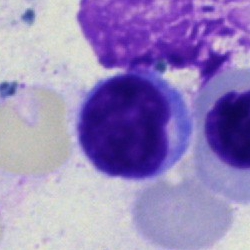
Lymphocyte.